Bone marrow smear
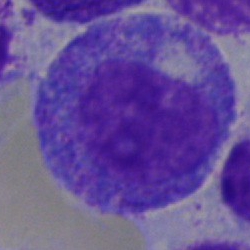

Showing a progranulocyte.